Image size 250×250 · bone marrow aspirate smear
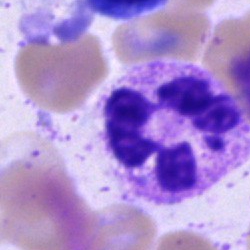
Impression → segmented neutrophil.